Bone marrow smear
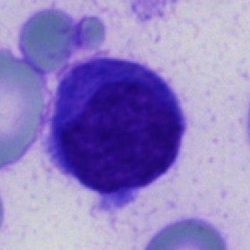

{"cell_type": "unidentifiable cell"}